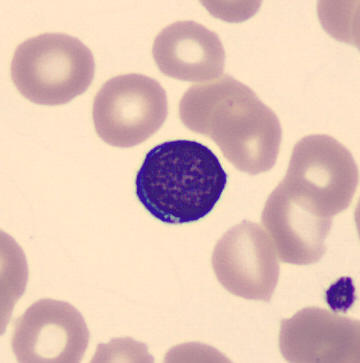Peripheral blood film.

Q: What is shown here?
A: A lymphocyte.